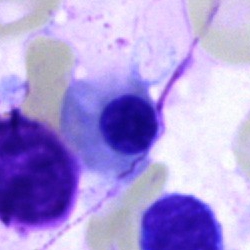

Bone marrow aspirate smear, cell at the center — nucleated red cell.